Bone marrow smear
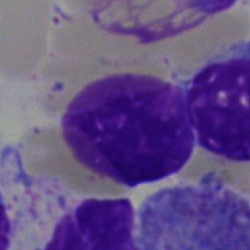

Cell — artifact.